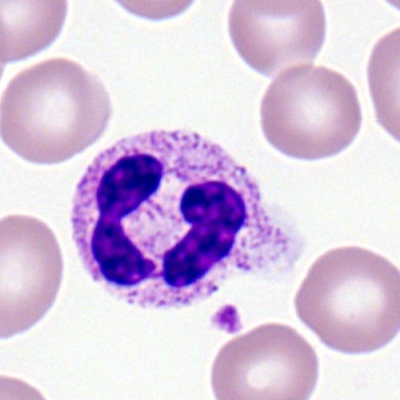 {"cell_type": "neutrophil (segmented)", "lineage": "myeloid"}